Bone marrow aspirate smear; May-Grünwald-Giemsa stain:
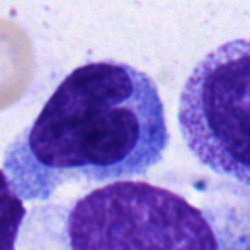Morphology consistent with a neutrophil (band).